Romanowsky stain; peripheral blood smear: 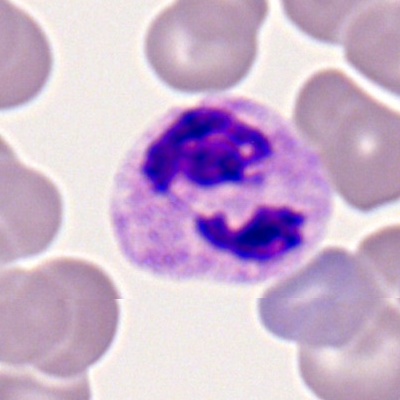

Specimen: peripheral blood smear.
Classification: segmented neutrophil.